Bone marrow smear — 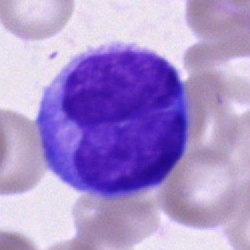

Morphological class: monocyte.